Bone marrow smear: 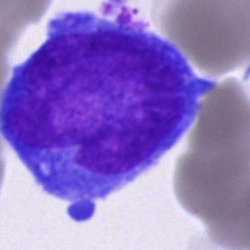Impression — blast.